Bone marrow aspirate smear · May-Grünwald-Giemsa/Pappenheim stain · 250 by 250 pixels
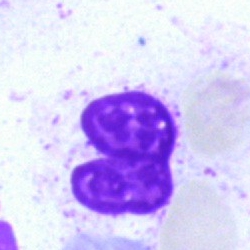
The cell is artefact.